Field centered on one cell. Bone marrow smear:
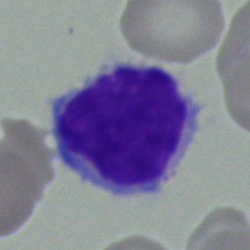 Q: What is shown here?
A: Lymphocyte.